MGG-stained · image size 250×250 · bone marrow aspirate smear.
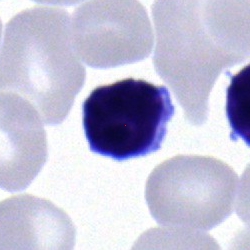

A lymphocyte.